Peripheral blood smear — 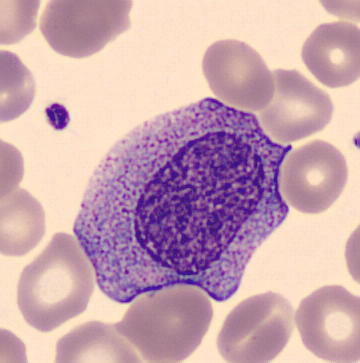Morphology — progranulocyte.